Romanowsky stain. Peripheral blood film:
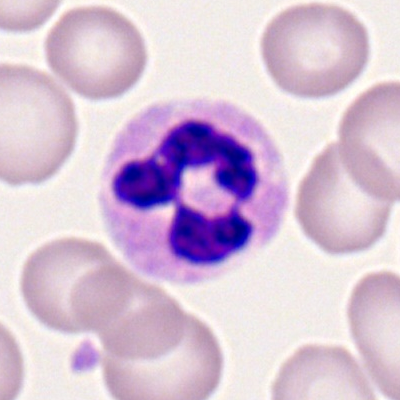Classification = polymorphonuclear neutrophil.